Bone marrow smear:
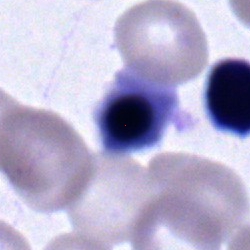
Specimen: bone marrow aspirate smear.
Cell: erythroblast.
Lineage: erythroid.